Bone marrow aspirate smear — 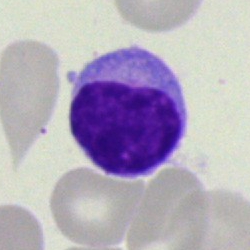Q: What type of cell is this?
A: A lymphocyte.